Bone marrow smear. Pappenheim-stained — 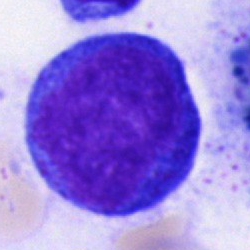

Showing a pronormoblast.